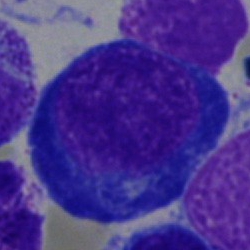
Cell type: proerythroblast.